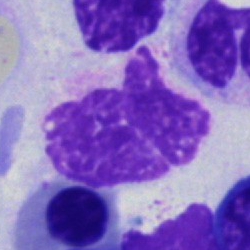

Cell type = artefact.